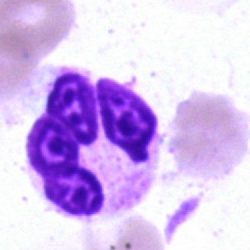Specimen: bone marrow aspirate smear.
Cell: segmented neutrophil.
Lineage: myeloid.